Bone marrow smear: 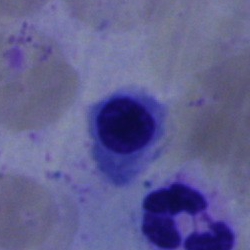Cell = nucleated red cell.